Bone marrow smear: 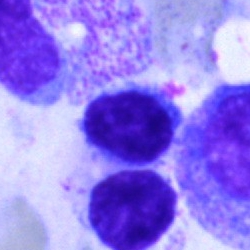

Cell at the center identified as a lymphocyte.